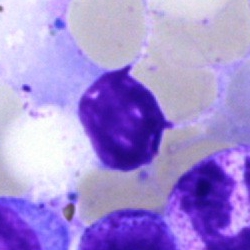

Morphology — artifact.